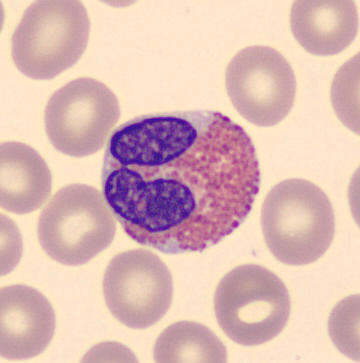The cell is eosinophil.
Peripheral blood film; single-cell crop.